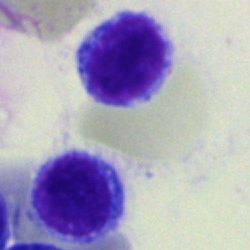 {"cell_type": "lymphocyte", "lineage": "lymphoid"}